Bone marrow aspirate smear: 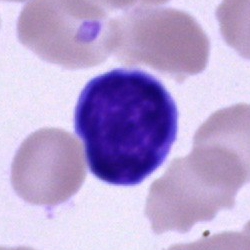 {"cell_type": "lymphocyte"}